May-Grünwald-Giemsa stain; bone marrow smear; single-cell crop.
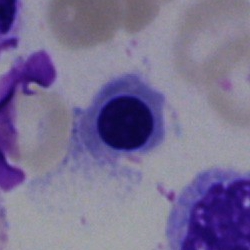
Impression → nucleated red blood cell.